Bone marrow smear · brightfield, 40× oil-immersion objective:
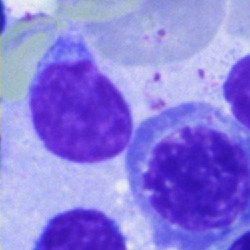

Morphological class: erythroblast.